Bone marrow smear · MGG-stained.
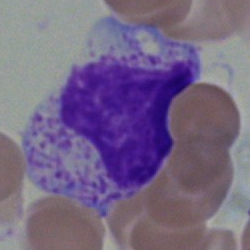
Morphology consistent with a myelocyte.